Bone marrow smear
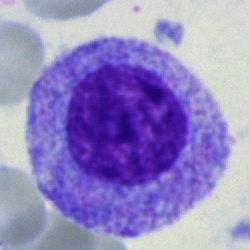
Cell type — progranulocyte.